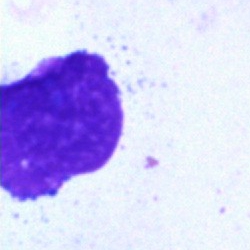Morphological class = artefact.